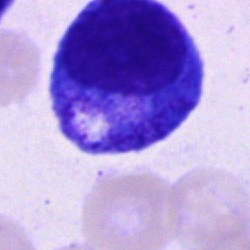

Morphology — promyelocyte.